Bone marrow smear — 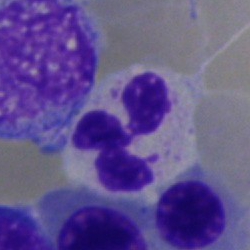
Morphology → segmented neutrophil.